Bone marrow aspirate smear; image size 250×250; cell of interest centered in the field
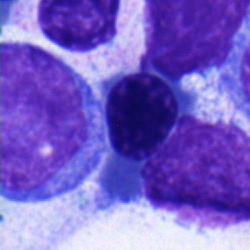
Morphology → nucleated red blood cell.